Bone marrow aspirate smear.
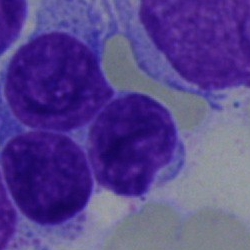

Q: What cell is this?
A: A blast.